Bone marrow aspirate smear · brightfield microscopy, 40× oil immersion · May-Grünwald-Giemsa/Pappenheim stain — 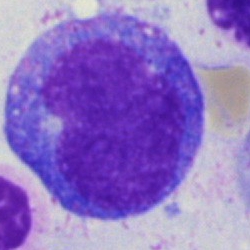 Cell type — progranulocyte.